40× objective, oil immersion; cropped around one cell; bone marrow smear
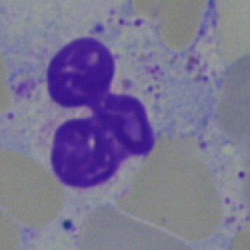
Specimen: bone marrow aspirate smear.
Morphological class: segmented neutrophil.